Bone marrow aspirate smear: 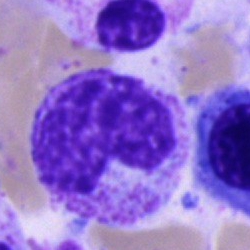

Morphology → metamyelocyte.